Bone marrow smear; cropped around one cell: 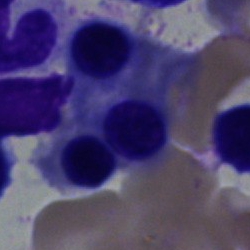 Specimen: bone marrow aspirate smear.
Cell: nucleated red cell.
Lineage: erythroid.